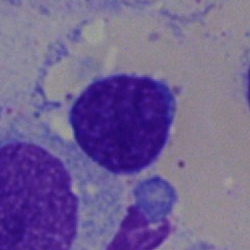

Impression → lymphocyte.